Bone marrow aspirate smear. 40× objective, oil immersion.
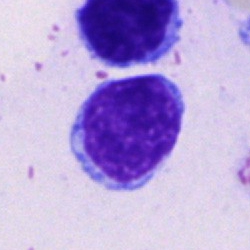Specimen: bone marrow aspirate smear.
Morphological class: lymphocyte.
Lineage: lymphoid.